Brightfield, 40× oil-immersion objective. Bone marrow aspirate smear — 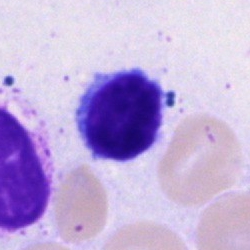Morphological class = lymphocyte.